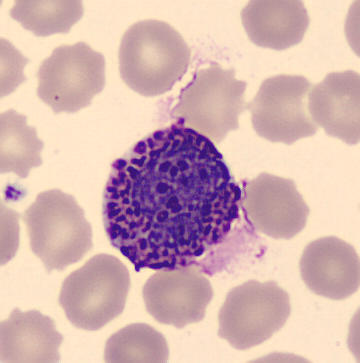
Preparation: Peripheral blood film.
Q: What cell is this?
A: Basophil.